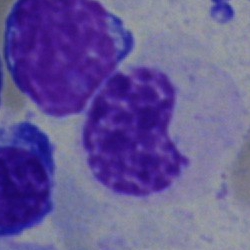Cell type: metamyelocyte.